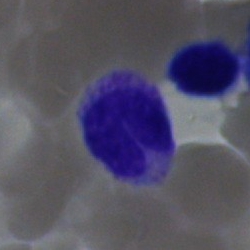 Cell: stab cell.